250×250; bone marrow aspirate smear: 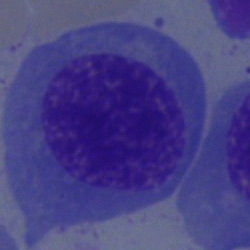 Classification — nucleated red cell.